Bone marrow aspirate smear.
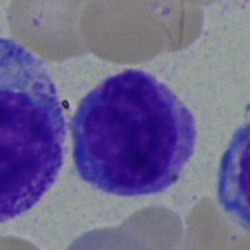

Cell at the center identified as a monocyte.